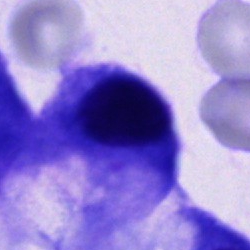
Q: What cell is this?
A: It is an other cell.